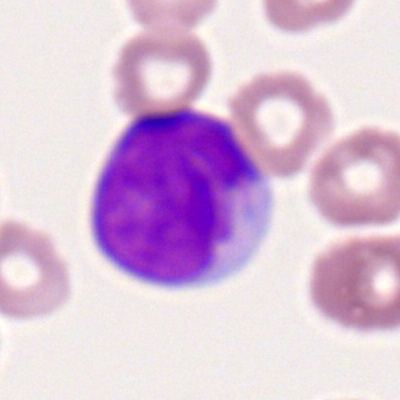 Peripheral blood smear showing a lymphocyte.